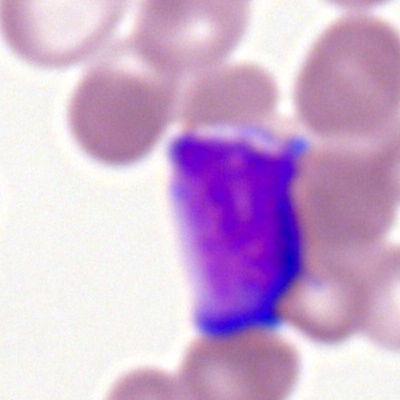

This is a myeloblast.